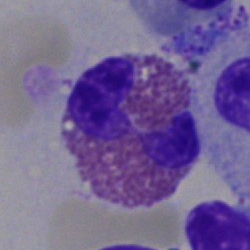
Morphology → eosinophilic granulocyte.